Bone marrow smear.
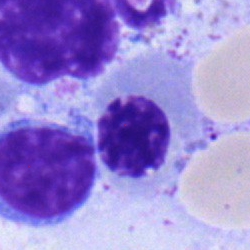
Nucleated red cell.